Cropped around one cell. Bone marrow smear — 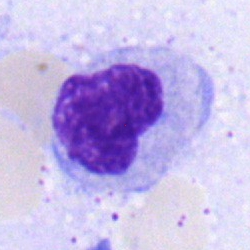

The cell shown is a metamyelocyte.